Bone marrow smear · 40× oil immersion:
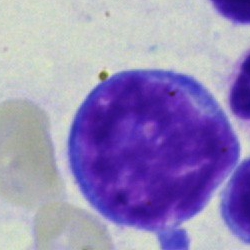

Specimen: bone marrow aspirate smear.
Cell type: pronormoblast.
Lineage: erythroid.